Field centered on one cell; bone marrow aspirate smear.
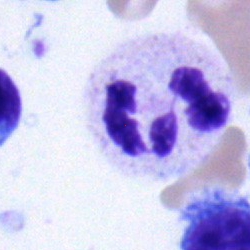Q: What cell is this?
A: Polymorphonuclear neutrophil.